Bone marrow smear · May-Grünwald-Giemsa/Pappenheim stain · 250×250: 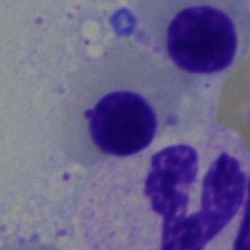

Q: Which cell type is shown here?
A: A neutrophil (segmented).